Bone marrow aspirate smear: 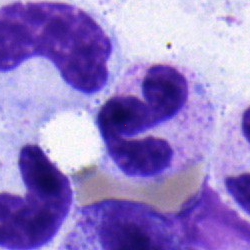 Showing a segmented neutrophil.